Brightfield, 40× oil-immersion objective · image size 250×250 · bone marrow aspirate smear:
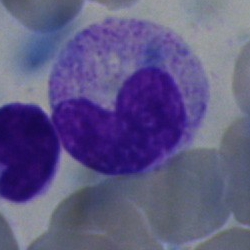
Morphological class: band neutrophil.